May-Grünwald-Giemsa/Pappenheim stain · bone marrow smear: 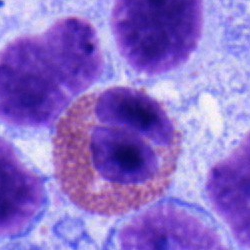 Morphology — eosinophilic granulocyte.